Bone marrow smear: 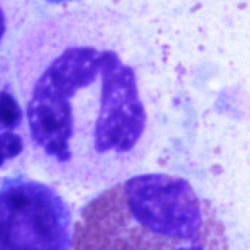

Morphological class = polymorphonuclear neutrophil.